Bone marrow smear; cell of interest centered in the field — 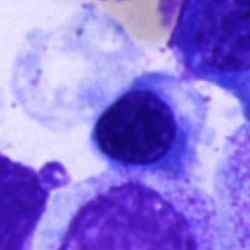
Nucleated red blood cell.